40× oil immersion · bone marrow aspirate smear · single-cell crop
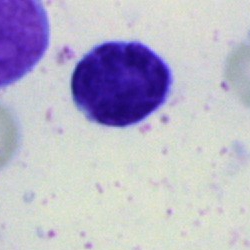Lymphocyte.